Bone marrow smear:
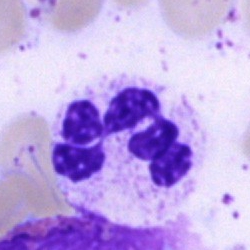 Q: What cell is this?
A: A neutrophil (segmented).